Peripheral blood film:
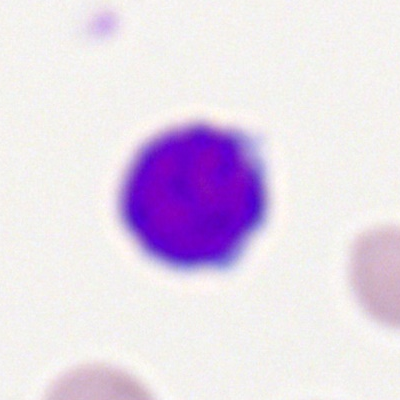Q: What type of cell is this?
A: Typical lymphocyte.